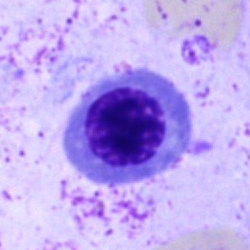

Q: Identify the cell.
A: This is a nucleated red cell.